Peripheral blood smear
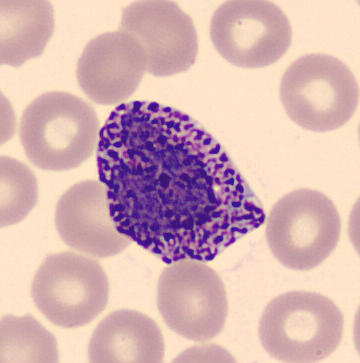

Classification — basophilic granulocyte.